Peripheral blood film. 400×400 px.
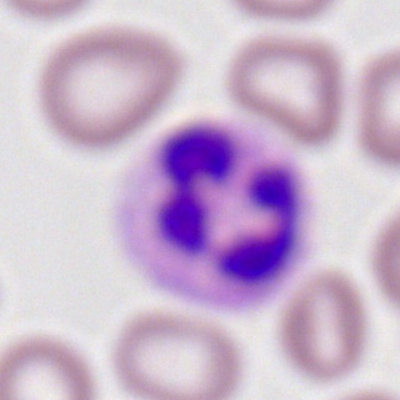

Classification = polymorphonuclear neutrophil.